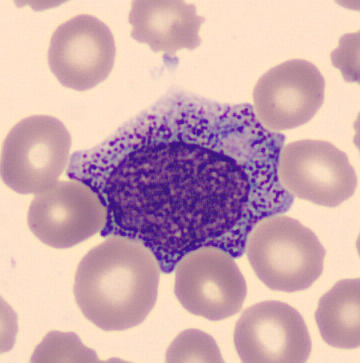
The cell shown is a promyelocyte.

Preparation: Peripheral blood smear.